Bone marrow smear.
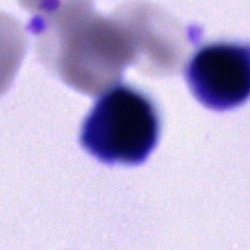Q: What cell is this?
A: Unidentifiable cell.